Bone marrow aspirate smear: 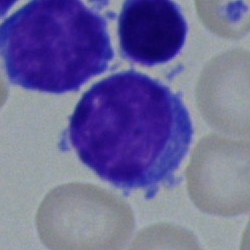

Q: Which cell type is shown here?
A: This is a lymphocyte.